Bone marrow aspirate smear
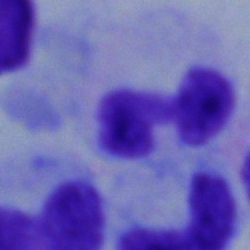
Specimen: bone marrow smear.
Cell type: band-form neutrophil.